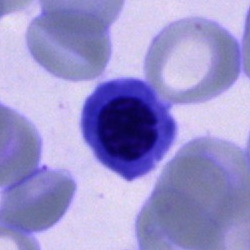
Q: What type of cell is this?
A: It is an erythroblast.